Bone marrow aspirate smear; cell of interest centered in the field:
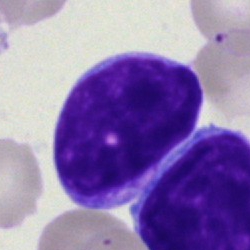 Specimen: bone marrow aspirate smear.
Classification: lymphocyte.
Lineage: lymphoid.